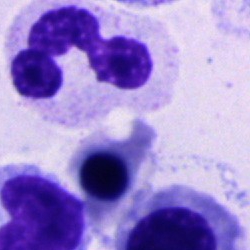The cell is polymorphonuclear neutrophil.